Bone marrow aspirate smear
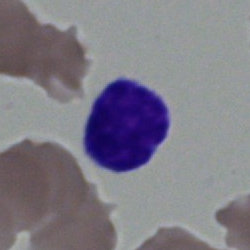{"cell_type": "lymphocyte", "lineage": "lymphoid"}